250×250 · bone marrow aspirate smear — 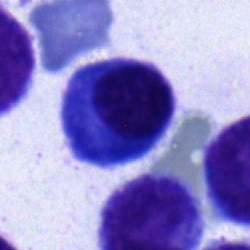Classification — plasma cell.